Bone marrow smear — 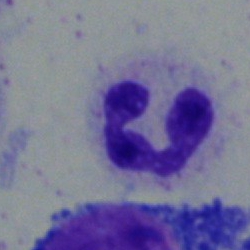 Q: Identify the cell.
A: Neutrophil (segmented).